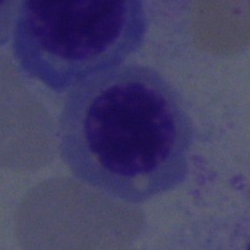Bone marrow smear showing a nucleated red cell.